Bone marrow smear; May-Grünwald-Giemsa stain:
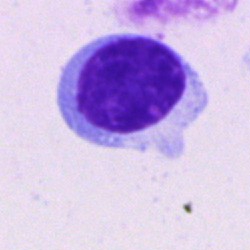 Q: What type of cell is this?
A: It is a lymphocyte.